250×250 px; field centered on one cell; bone marrow smear:
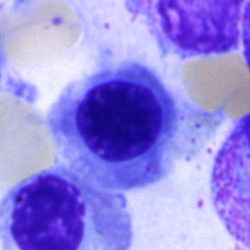

The cell is nucleated red blood cell.